Bone marrow aspirate smear · cropped around one cell · 250 by 250 pixels:
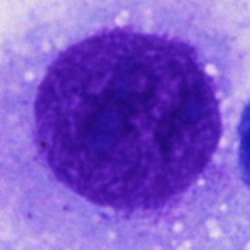
An other cell type.